Bone marrow smear: 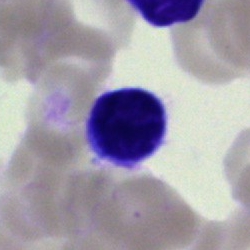
Specimen: bone marrow aspirate smear.
Cell: lymphocyte.
Lineage: lymphoid.